Bone marrow smear:
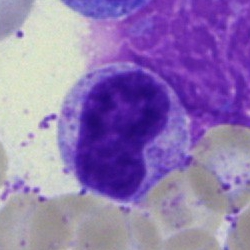Cell at the center identified as a metamyelocyte.